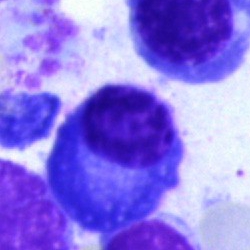
The classification is plasmacyte.